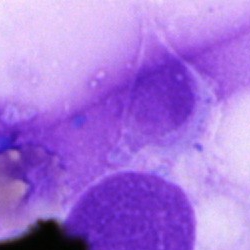Single-cell crop from a bone marrow smear: artifact.